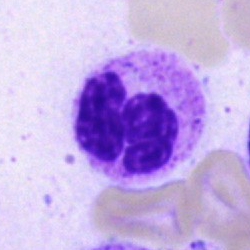

This is a polymorphonuclear neutrophil.